Romanowsky stain; peripheral blood film: 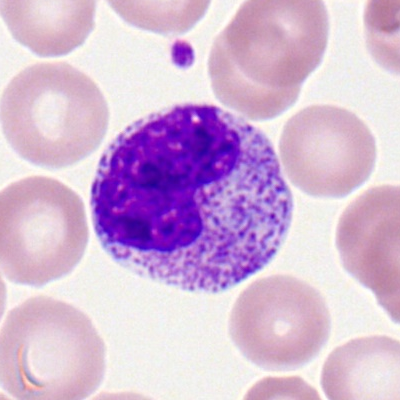 Metamyelocyte.